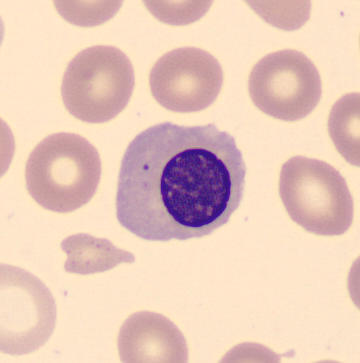 {"cell_type": "normoblast", "lineage": "erythroid"}

Preparation: Peripheral blood film.